Bone marrow smear
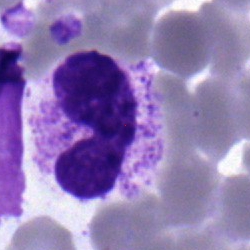
This is a neutrophil (band).